Cell of interest centered in the field. Bone marrow smear — 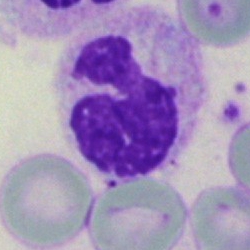

The classification is neutrophil (segmented).